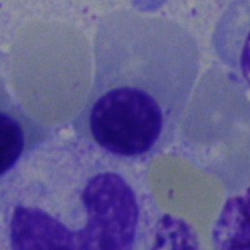 Bone marrow smear showing a nucleated red blood cell.